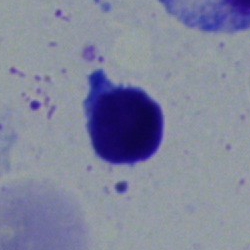
The cell type is lymphocyte.